Bone marrow smear · cropped around one cell:
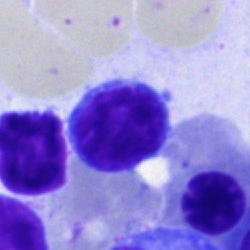 Impression — lymphocyte.